Bone marrow aspirate smear.
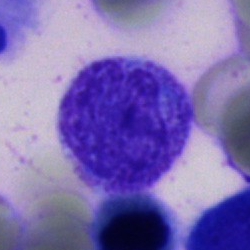Impression — myelocyte.